Bone marrow smear: 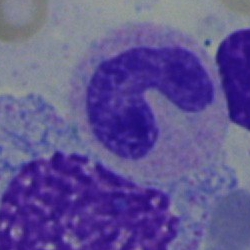 The cell shown is a neutrophil (band).